Bone marrow aspirate smear.
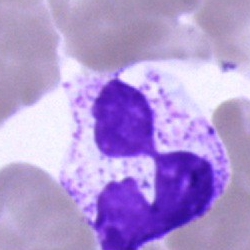
Cell at the center identified as a neutrophil (segmented).